Bone marrow smear
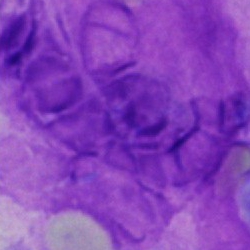
Q: What is shown here?
A: It is an artefact.